Bone marrow aspirate smear
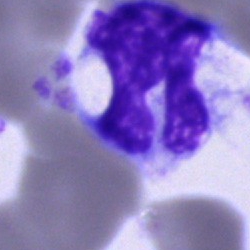

Q: Which cell type is shown here?
A: It is a monocyte.